Bone marrow smear. Cell of interest centered in the field. 40× oil immersion.
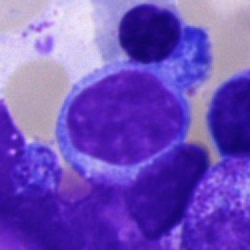

Classification: lymphocyte.